Bone marrow smear; 250 by 250 pixels — 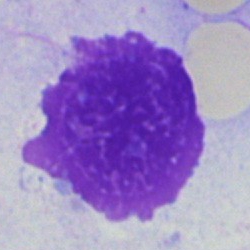Cell type — artifact.